MGG-stained; bone marrow aspirate smear; cell of interest centered in the field:
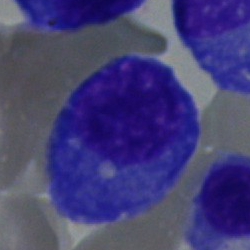Specimen: bone marrow aspirate smear.
Morphological class: plasmacyte.